Bone marrow smear
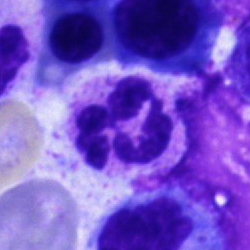
This is a polymorphonuclear neutrophil.